Bone marrow aspirate smear.
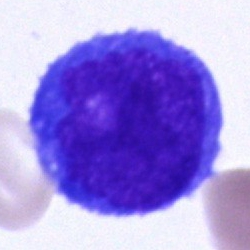 Showing a blast.